Peripheral blood film: 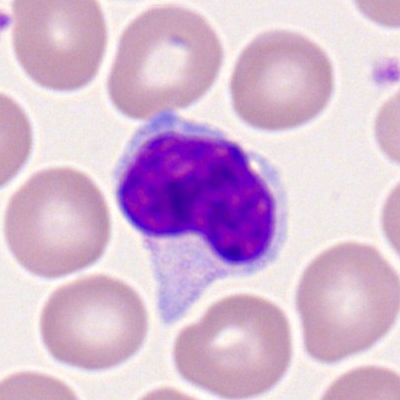
{"cell_type": "lymphocyte", "lineage": "lymphoid"}